May-Grünwald-Giemsa/Pappenheim stain. Bone marrow aspirate smear: 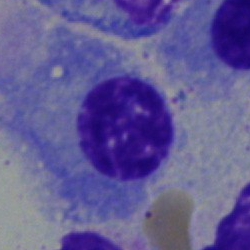
The cell shown is a plasmacyte.